Single-cell crop; bone marrow smear.
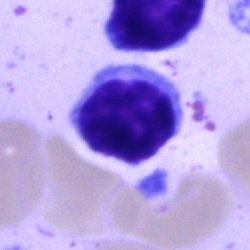 Q: What is the morphological classification of this cell?
A: Lymphocyte.